Bone marrow aspirate smear · 40× oil immersion · MGG-stained — 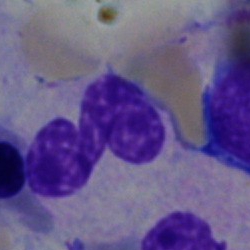Q: What type of cell is this?
A: This is a stab cell.